Bone marrow aspirate smear:
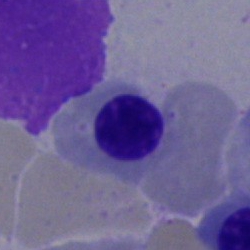 Cell: normoblast.